May-Grünwald-Giemsa/Pappenheim stain; bone marrow aspirate smear
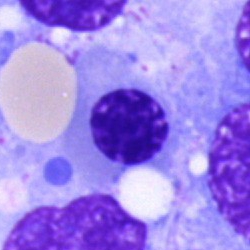

Morphological class — nucleated red cell.